Bone marrow smear. MGG-stained.
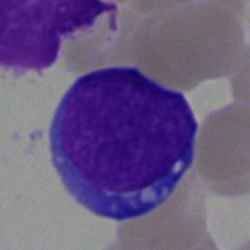Classification — blast.